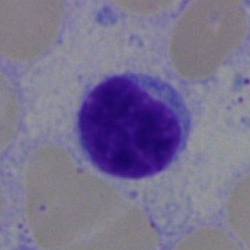 Morphology → lymphocyte.